Bone marrow smear; brightfield microscopy, 40× oil immersion
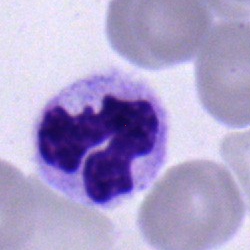
This is a neutrophil (segmented).